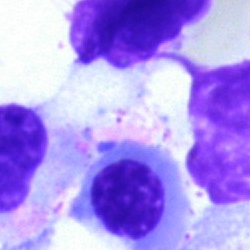 Specimen: bone marrow smear.
Morphological class: normoblast.
Lineage: erythroid.